Bone marrow aspirate smear · field centered on one cell:
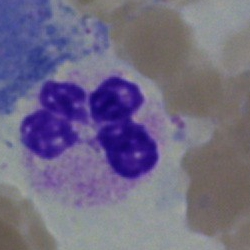
Neutrophil (segmented).